Bone marrow aspirate smear:
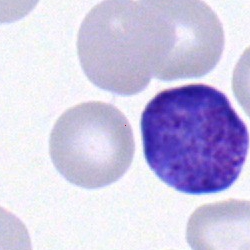Lymphocyte.